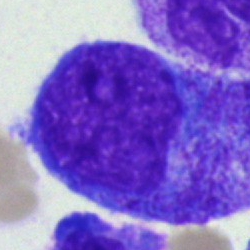
Classification = pronormoblast.